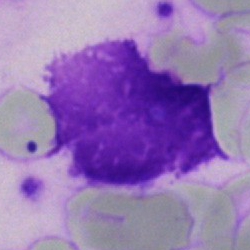 Classification — artifact.